Brightfield, 40× oil-immersion objective · bone marrow smear · Pappenheim-stained.
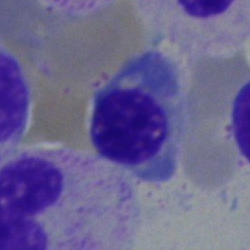

Cell type: erythroblast.